Peripheral blood smear:
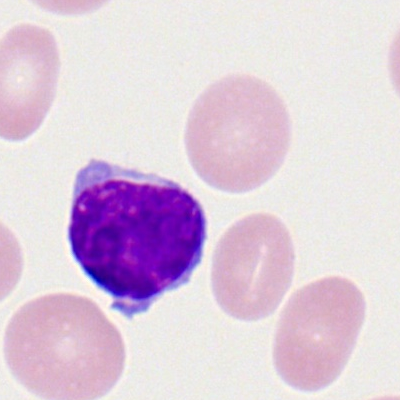 Impression → lymphocyte.